250×250 px; bone marrow smear: 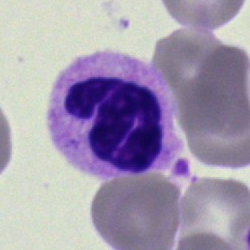
Cell at the center identified as a neutrophil (segmented).